Bone marrow aspirate smear; cell of interest centered in the field.
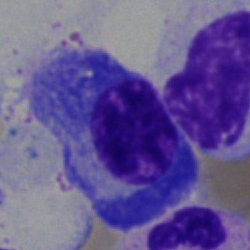
Specimen: bone marrow aspirate smear.
Cell type: plasmacyte.
Lineage: lymphoid.